Bone marrow aspirate smear — 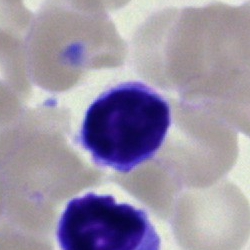 Morphological class — lymphocyte.